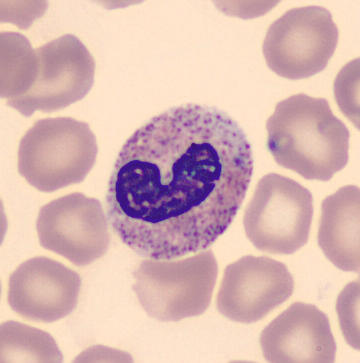 Automated cell imaging (CellaVision DM96) · field centered on one cell · peripheral blood smear.

Cell at the center identified as a band-form neutrophil.